Bone marrow aspirate smear.
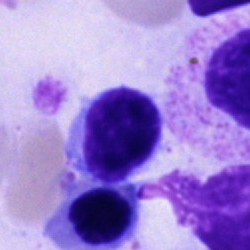
Morphological class = lymphocyte.